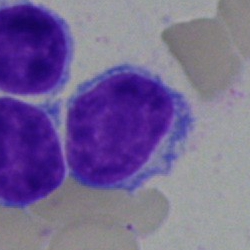

Classification = lymphocyte.